Bone marrow smear: 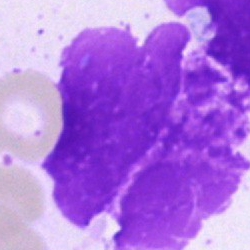

Q: What is shown here?
A: This is an artifact.